Cropped around one cell; May-Grünwald-Giemsa/Pappenheim stain; bone marrow smear: 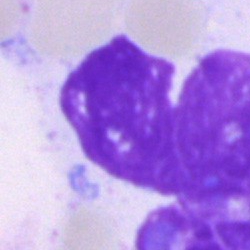

Q: What is shown here?
A: It is an artefact.